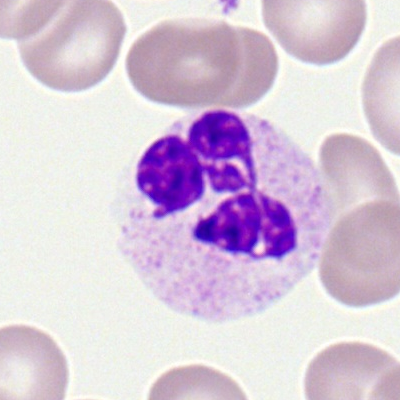Cell: neutrophil (segmented).